May-Grünwald-Giemsa-stained; single-cell crop; peripheral blood smear:
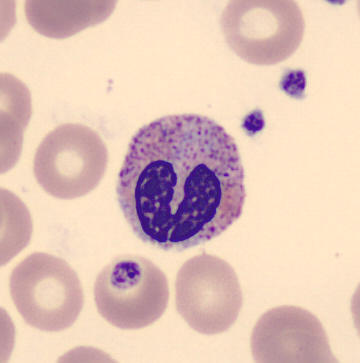 A band-form neutrophil.